Cell of interest centered in the field; image size 250×250; bone marrow aspirate smear: 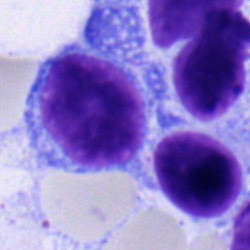 Specimen: bone marrow smear.
Cell: lymphocyte.
Lineage: lymphoid.